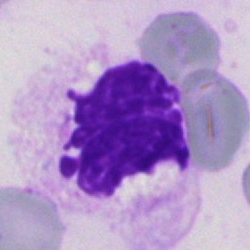 Cell: artefact.